Image size 250×250 · bone marrow aspirate smear.
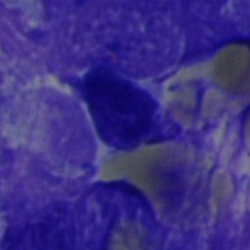 Cell at the center identified as an artifact.